Bone marrow aspirate smear; cell of interest centered in the field
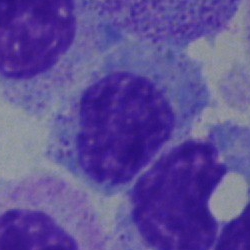 Specimen: bone marrow smear.
Cell: myelocyte.
Lineage: myeloid.